Brightfield microscopy, 40× oil immersion · 250×250 · bone marrow aspirate smear:
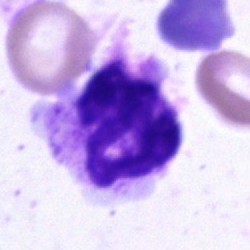
Morphology — segmented neutrophil.